Peripheral blood film.
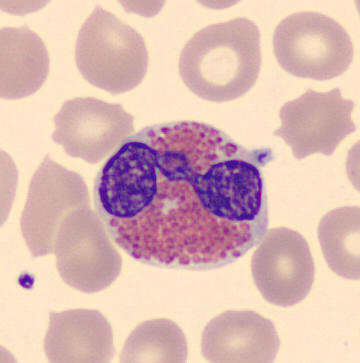

Classification — eosinophilic granulocyte.